Bone marrow smear · MGG-stained — 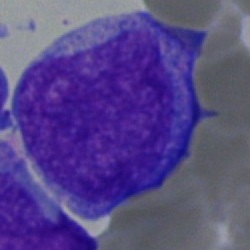 Cell at the center identified as a blast.